Field centered on one cell. 40× oil immersion. Bone marrow aspirate smear
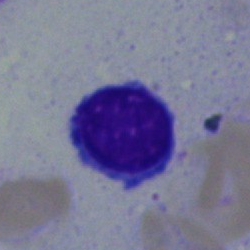
Cell = lymphocyte.